Bone marrow smear.
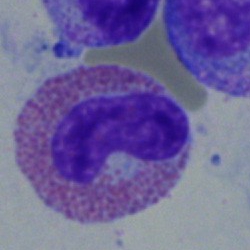Q: What is shown here?
A: An eosinophil.